Bone marrow smear: 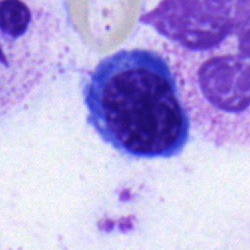Morphological class — normoblast.